MGG-stained; peripheral blood film — 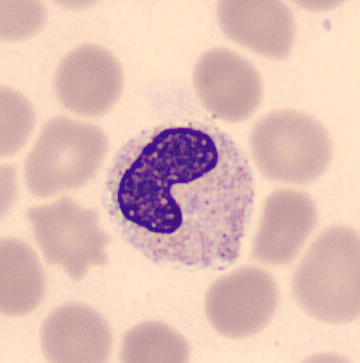
Specimen: peripheral blood film.
Cell: band neutrophil.
Lineage: myeloid.